Bone marrow smear. Pappenheim-stained — 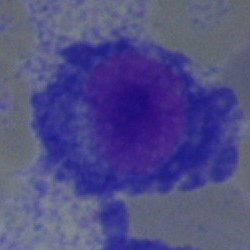A plasmacyte.